Bone marrow smear:
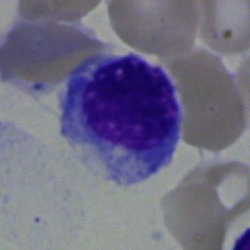 Q: What type of cell is this?
A: Nucleated red cell.